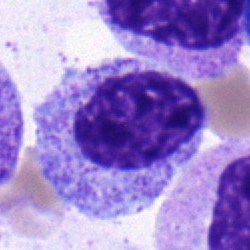Morphology → myelocyte.